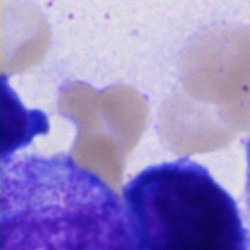Morphological class — unidentifiable cell.